Bone marrow smear.
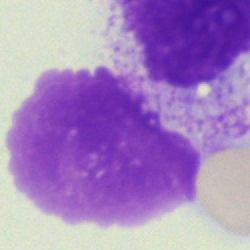The cell shown is an artefact.